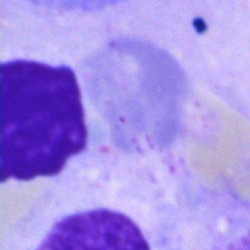
Single-cell crop from a bone marrow smear: artefact.